May-Grünwald-Giemsa stain; bone marrow aspirate smear
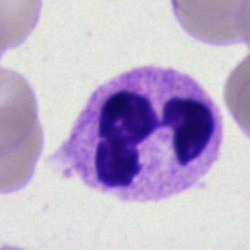
Polymorphonuclear neutrophil.